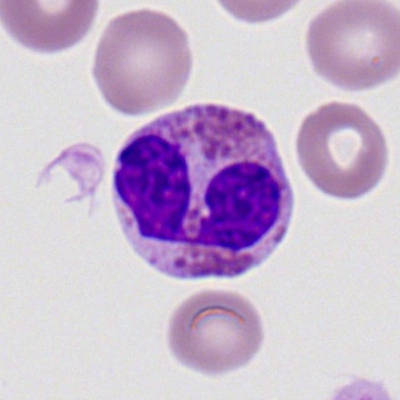

The morphological class is eosinophilic granulocyte.